Brightfield microscopy, 40× oil immersion · field centered on one cell · bone marrow aspirate smear.
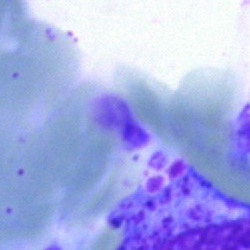

Cell type — artifact.